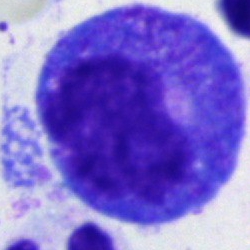 Q: Which cell type is shown here?
A: This is a progranulocyte.